Bone marrow smear — 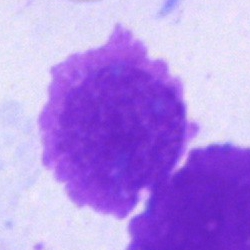

{"cell_type": "artifact"}